Bone marrow smear · 40× oil immersion.
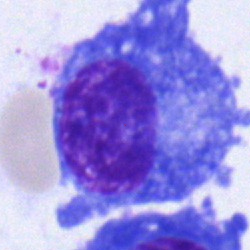
A plasma cell.